Bone marrow aspirate smear: 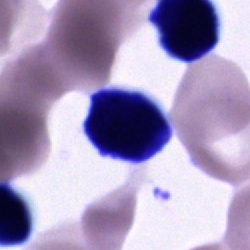

This is an unidentifiable cell.